Bone marrow smear.
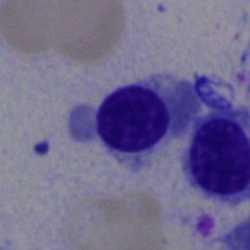 A normoblast.